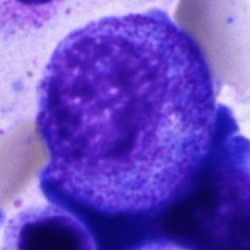

A promyelocyte.